Image size 250×250; bone marrow aspirate smear; single-cell crop.
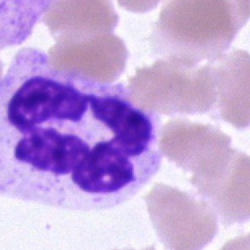Cell type — polymorphonuclear neutrophil.